Bone marrow aspirate smear — 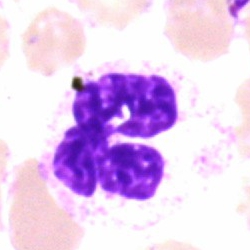Morphology consistent with a neutrophil (segmented).